Bone marrow aspirate smear — 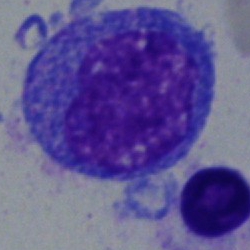
Morphological class = blast.